Bone marrow smear; 250 by 250 pixels; cropped around one cell — 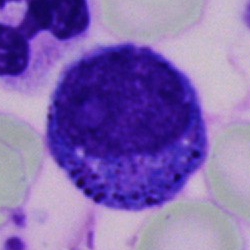

Promyelocyte.